Bone marrow aspirate smear.
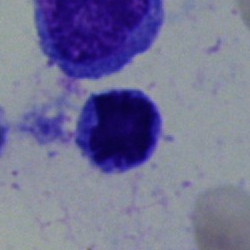 Cell: lymphocyte.